Bone marrow aspirate smear · image size 250×250
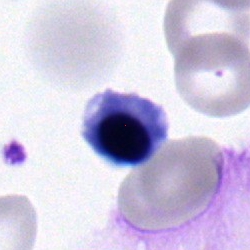

This is an erythroblast.